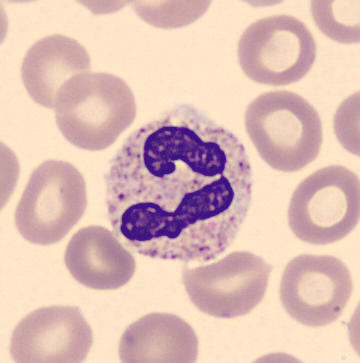 Specimen: peripheral blood film.
Cell: polymorphonuclear neutrophil.
Lineage: myeloid.